Bone marrow smear.
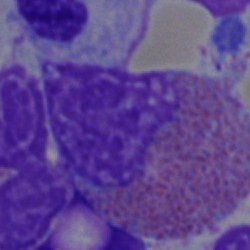 Morphology — eosinophil.